Bone marrow aspirate smear
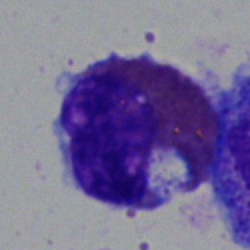 The cell shown is an eosinophilic granulocyte.